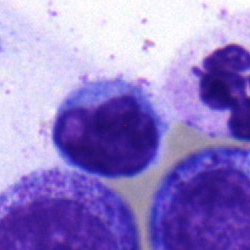 Bone marrow smear showing a lymphocyte.